Bone marrow smear · cell of interest centered in the field — 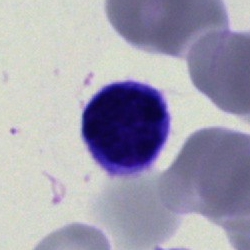 Lymphocyte.